Bone marrow smear.
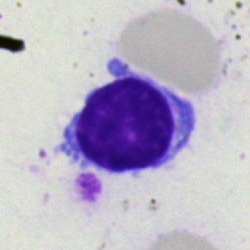Cell: lymphocyte.